Bone marrow aspirate smear:
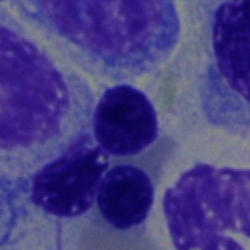

Specimen: bone marrow aspirate smear.
Cell type: nucleated red blood cell.